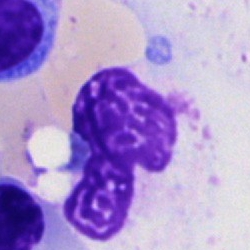
{"cell_type": "artefact"}